Peripheral blood smear; 400 by 400 pixels.
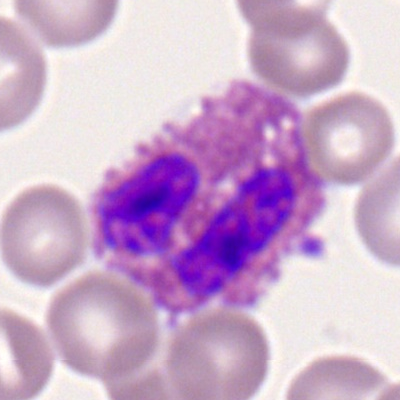 Cell type = eosinophil.